Field centered on one cell; 250 by 250 pixels; bone marrow aspirate smear.
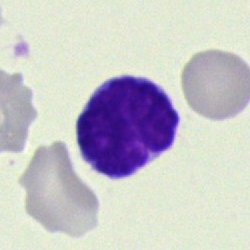 A lymphocyte.